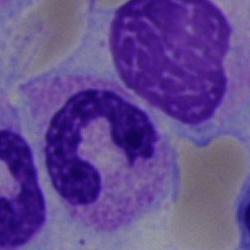 A segmented neutrophil.